Bone marrow smear
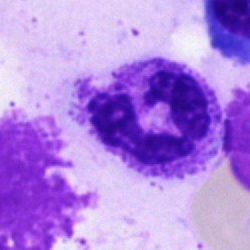

Q: Identify the cell.
A: A segmented neutrophil.